250×250 · bone marrow smear:
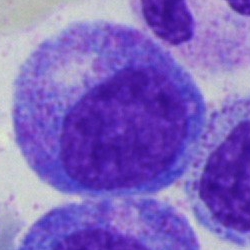Q: What is shown here?
A: It is a promyelocyte.